Peripheral blood smear; 100× oil immersion, 14.14 px/µm: 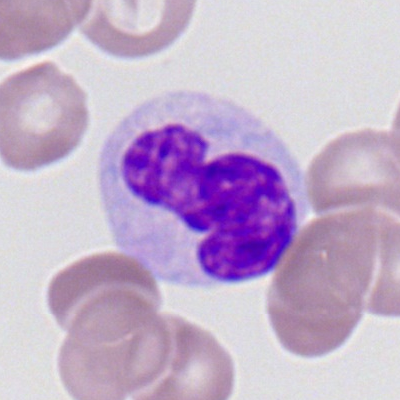

Specimen: peripheral blood film.
Cell: neutrophil (segmented).
Lineage: myeloid.